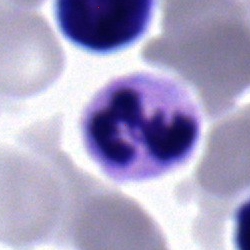

Specimen: bone marrow smear.
Cell: polymorphonuclear neutrophil.
Lineage: myeloid.